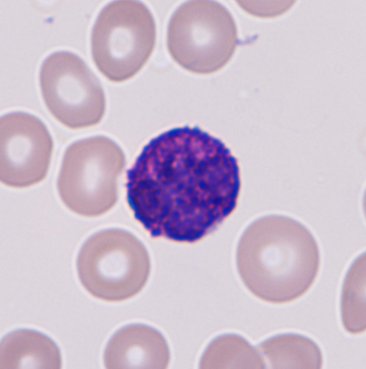Classification — basophilic granulocyte. Peripheral blood smear.